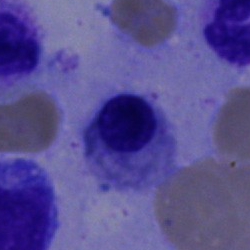Cell: neutrophil (band).